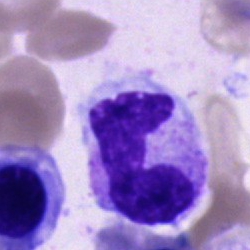 Classification = stab cell.